Bone marrow smear — 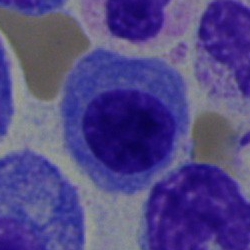 Showing a nucleated red blood cell.